400 by 400 pixels; peripheral blood film — 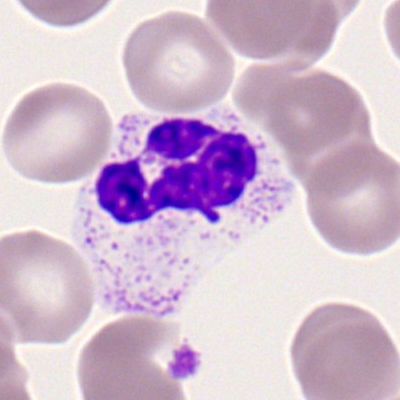
A neutrophil (segmented).